Bone marrow aspirate smear. 250 by 250 pixels — 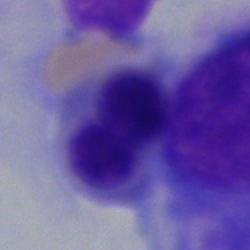

The cell is artifact.